Bone marrow aspirate smear
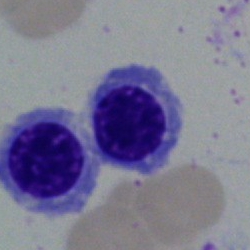

An erythroblast.